Bone marrow aspirate smear; brightfield microscopy, 40× oil immersion; 250×250 px:
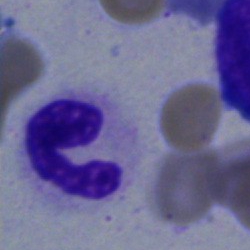

Morphological class: stab cell.